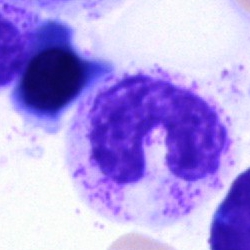

This is a band-form neutrophil.